May-Grünwald-Giemsa/Pappenheim stain; bone marrow smear; 250×250 px.
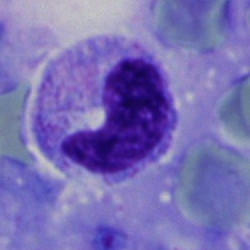 Band-form neutrophil.